Bone marrow aspirate smear. Cropped around one cell. Brightfield, 40× oil-immersion objective:
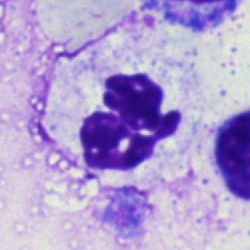

The classification is segmented neutrophil.